May-Grünwald-Giemsa/Pappenheim stain. Field centered on one cell. Bone marrow aspirate smear: 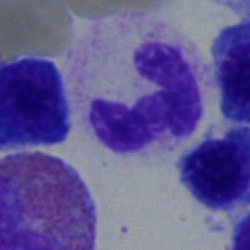 Cell: neutrophil (segmented).